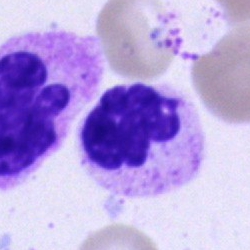

Neutrophil (segmented).